Bone marrow aspirate smear:
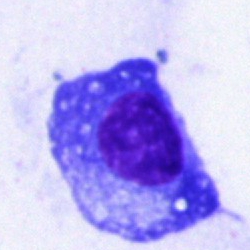 Morphology → plasma cell.